Bone marrow smear:
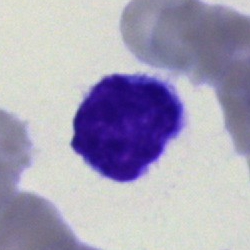

The cell type is lymphocyte.